Bone marrow smear — 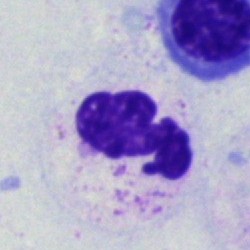Polymorphonuclear neutrophil.